Bone marrow smear · cell of interest centered in the field:
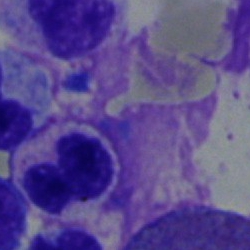This is a segmented neutrophil.